100× oil immersion. Peripheral blood smear. Image size 400×400: 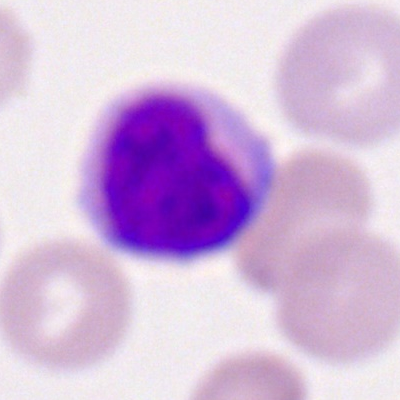 Morphology — lymphocyte.